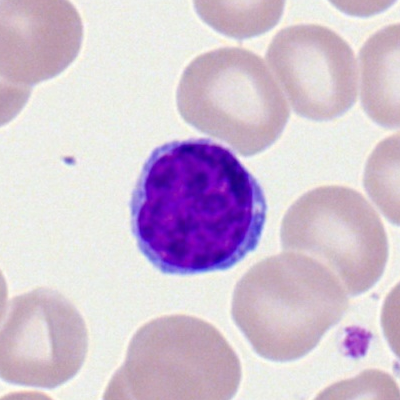

A lymphocyte.